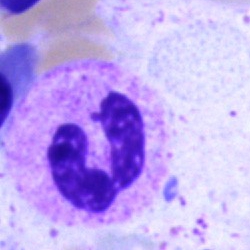 Neutrophil (segmented).